Pappenheim-stained. Bone marrow smear — 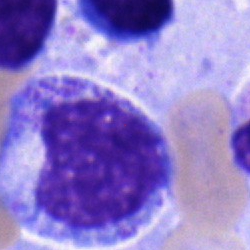
A myelocyte.